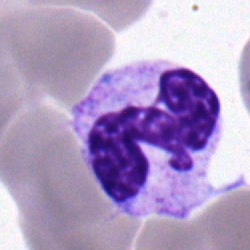

Segmented neutrophil.